Pappenheim-stained · bone marrow smear · 40× oil immersion:
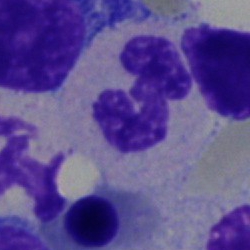
Cell type: neutrophil (segmented).